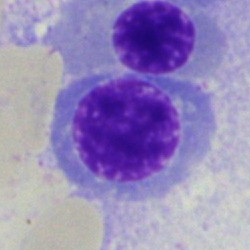

An erythroblast on a bone marrow smear.